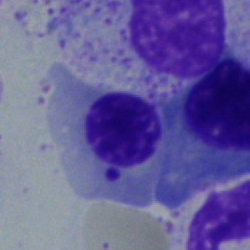The cell type is nucleated red blood cell.